Bone marrow aspirate smear:
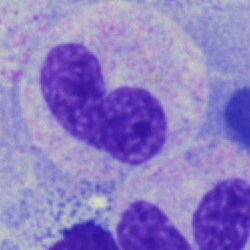
Cell at the center identified as a band neutrophil.